Bone marrow aspirate smear; cell of interest centered in the field: 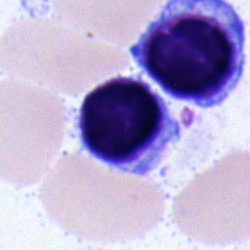

Showing a lymphocyte.